Single-cell crop. Bone marrow aspirate smear:
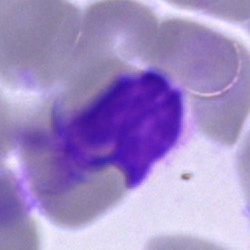

Q: What is shown here?
A: An artifact.